250 by 250 pixels · single-cell crop · bone marrow aspirate smear
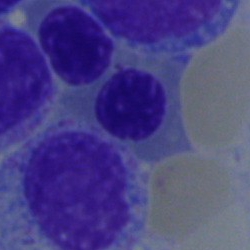Q: Which cell type is shown here?
A: It is a nucleated red blood cell.